Bone marrow aspirate smear · Pappenheim-stained
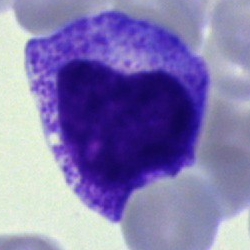The classification is promyelocyte.